May-Grünwald-Giemsa/Pappenheim stain; bone marrow aspirate smear
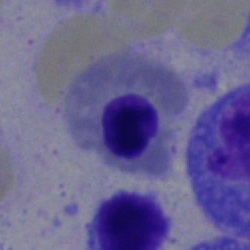 Specimen: bone marrow smear.
Cell: normoblast.
Lineage: erythroid.